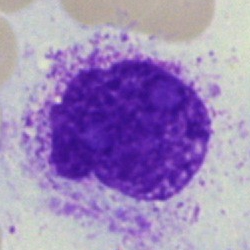
Showing an artifact.